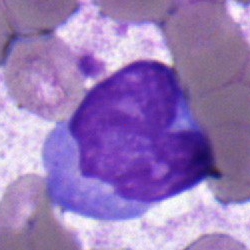Specimen: bone marrow smear.
Morphological class: lymphocyte.
Lineage: lymphoid.